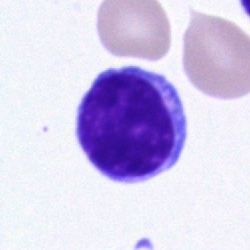 Classification = lymphocyte.